Romanowsky-stained; peripheral blood smear; cropped around one cell
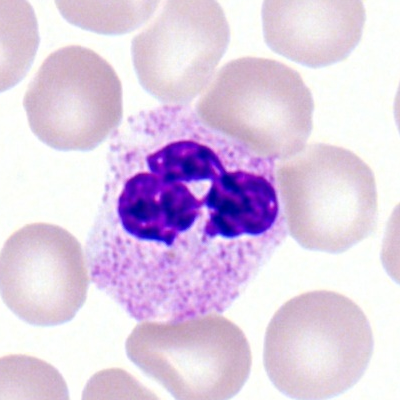

{"cell_type": "neutrophil (segmented)", "lineage": "myeloid"}